Bone marrow aspirate smear
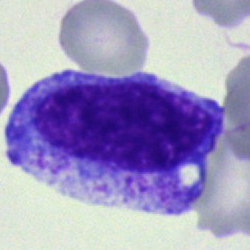

A progranulocyte.